Single-cell crop · 250 by 250 pixels · bone marrow smear.
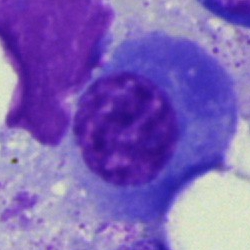 Morphology → plasma cell.